40× objective, oil immersion; bone marrow smear:
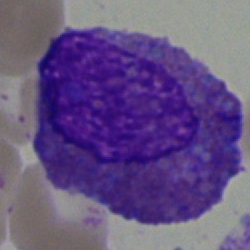 Cell — eosinophilic granulocyte.